Bone marrow aspirate smear. Brightfield, 40× oil-immersion objective — 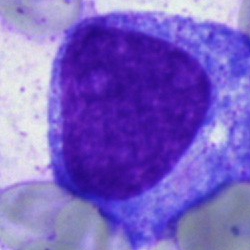The classification is progranulocyte.